Bone marrow smear · single-cell crop:
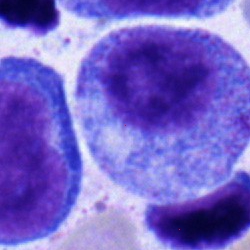 Promyelocyte.